Bone marrow smear · May-Grünwald-Giemsa/Pappenheim stain · 250×250 px.
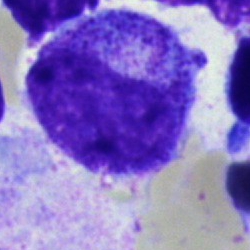
Q: What is shown here?
A: This is a progranulocyte.